Bone marrow aspirate smear — 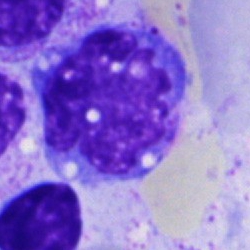 The classification is monocyte.